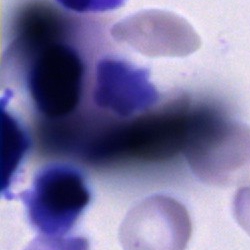

Q: Which cell type is shown here?
A: It is an unidentifiable cell.